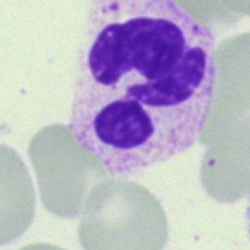 Bone marrow smear showing a neutrophil (segmented).